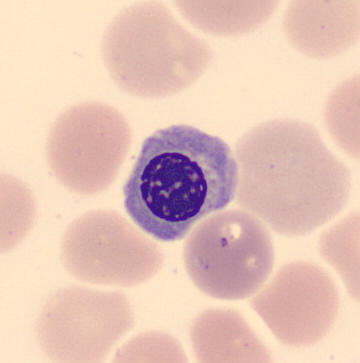

Acquisition: Peripheral blood smear. The classification is erythroblast.